Bone marrow aspirate smear.
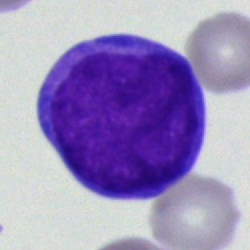 A blast cell.